Bone marrow smear.
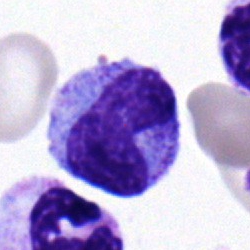Q: What is the morphological classification of this cell?
A: This is a neutrophil (band).